Bone marrow smear:
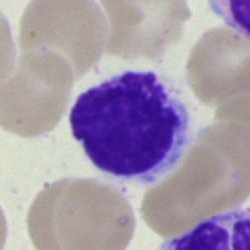 {"cell_type": "artefact"}